Bone marrow smear
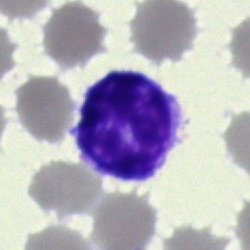Classification = lymphocyte.